Bone marrow smear · Pappenheim-stained · 40× objective, oil immersion
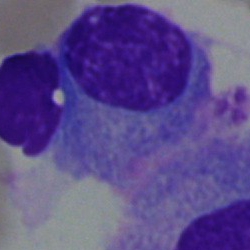The classification is plasma cell.